Bone marrow smear. Field centered on one cell — 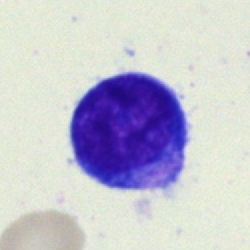 Morphological class — lymphocyte.